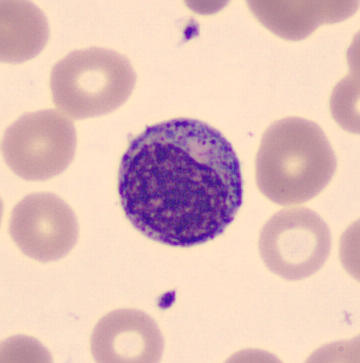

A myelocyte.